Bone marrow smear
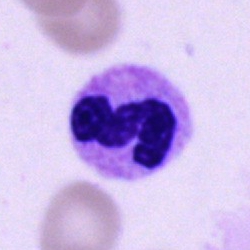

Classification = segmented neutrophil.